Bone marrow smear; single-cell crop; May-Grünwald-Giemsa/Pappenheim stain: 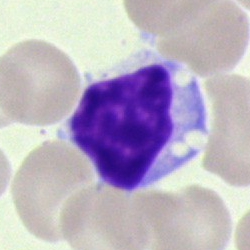Specimen: bone marrow smear.
Morphological class: lymphocyte.